40× oil immersion · bone marrow aspirate smear · cropped around one cell — 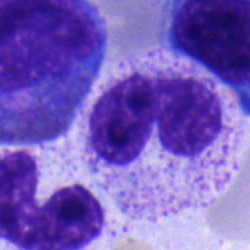
The classification is band-form neutrophil.